Bone marrow aspirate smear: 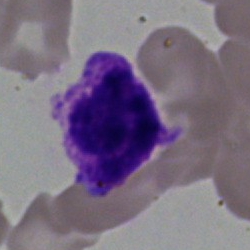 Q: Identify the cell.
A: This is a basophilic granulocyte.